Bone marrow aspirate smear:
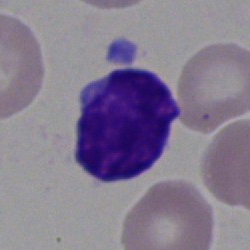
This is a blast.